Bone marrow aspirate smear: 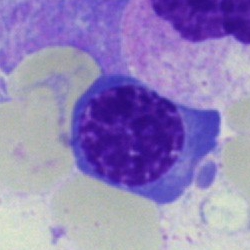
Morphology consistent with a nucleated red cell.